Bone marrow aspirate smear — 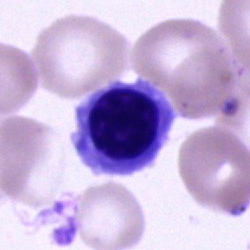 Morphology → normoblast.